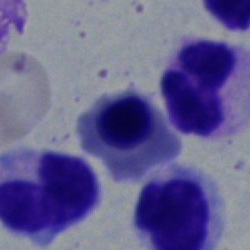 Specimen: bone marrow aspirate smear.
Morphological class: erythroblast.